Cropped around one cell. Bone marrow smear
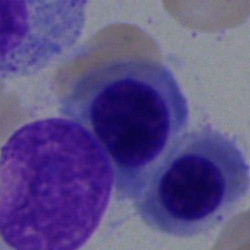{"cell_type": "normoblast"}